Field centered on one cell. Image size 400×400. Peripheral blood film.
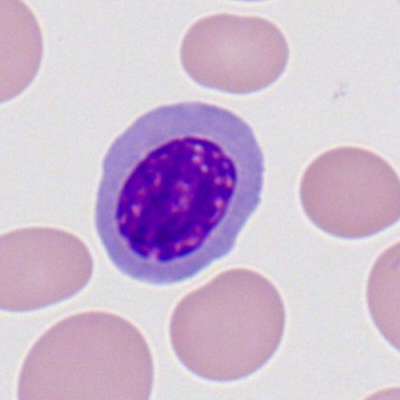 {"cell_type": "normoblast", "lineage": "erythroid"}